Bone marrow aspirate smear
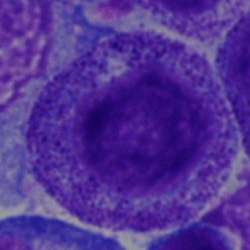The cell type is myelocyte.